Peripheral blood smear.
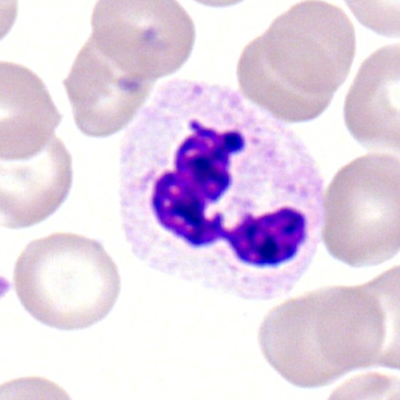 Specimen: peripheral blood film.
Cell: polymorphonuclear neutrophil.
Lineage: myeloid.